Bone marrow aspirate smear; 250×250.
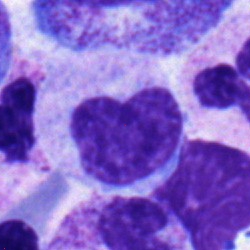

Impression — metamyelocyte.